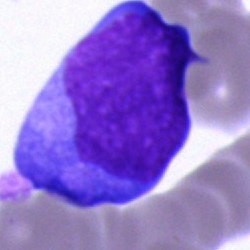 Morphology — blast.